Bone marrow smear · Pappenheim-stained:
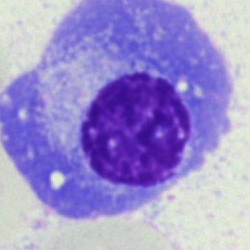

Specimen: bone marrow aspirate smear.
Morphological class: plasmacyte.
Lineage: lymphoid.